Bone marrow smear — 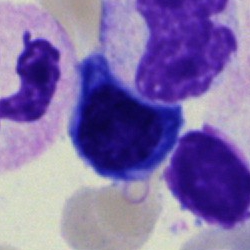Q: What type of cell is this?
A: Erythroblast.